Bone marrow smear — 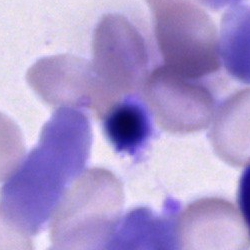 Impression — unidentifiable cell.